Bone marrow aspirate smear · brightfield, 40× oil-immersion objective: 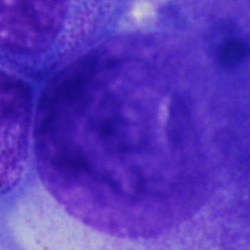 Specimen: bone marrow smear.
Cell: artefact.